40× oil immersion; bone marrow aspirate smear: 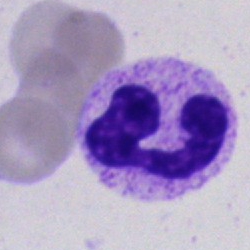

Q: What is the morphological classification of this cell?
A: This is a polymorphonuclear neutrophil.